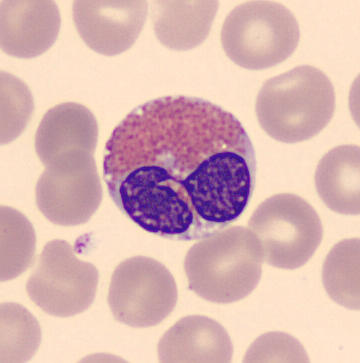
Cell at the center identified as an eosinophil.

Imaged on a CellaVision DM96 analyser; cell of interest centered in the field; peripheral blood film.